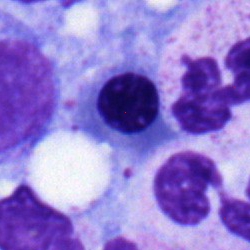Impression — nucleated red blood cell.